Bone marrow smear — 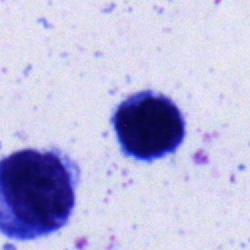

Classification: normoblast.